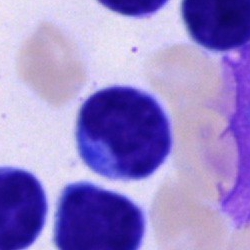 Specimen: bone marrow smear.
Cell: lymphocyte.
Lineage: lymphoid.